Bone marrow aspirate smear:
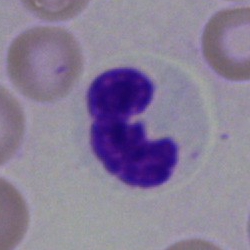

Morphology → segmented neutrophil.